Bone marrow smear. 250 by 250 pixels:
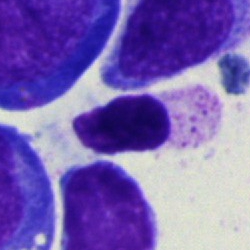
Impression — unidentifiable cell.